Bone marrow aspirate smear · cropped around one cell
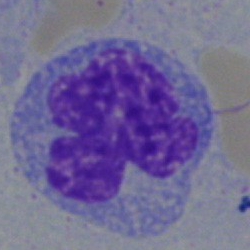Morphology consistent with a monocyte.